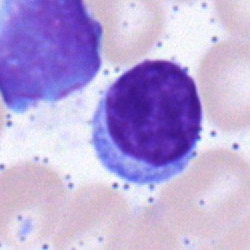
Classification: lymphocyte.